Cell of interest centered in the field; bone marrow smear; image size 250×250:
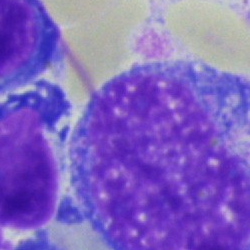 This is a progranulocyte.